Pappenheim-stained · brightfield, 40× oil-immersion objective · bone marrow smear:
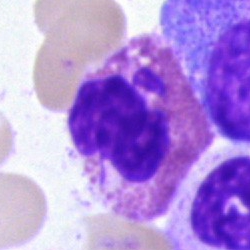The cell shown is an eosinophil.